Bone marrow smear
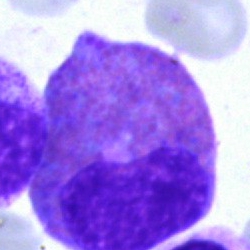 Q: What is shown here?
A: Eosinophilic granulocyte.